Bone marrow smear. Image size 250×250: 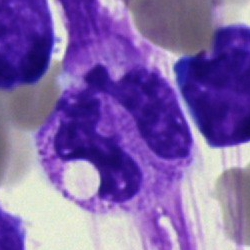Q: What is the morphological classification of this cell?
A: Neutrophil (segmented).